Peripheral blood smear · field centered on one cell: 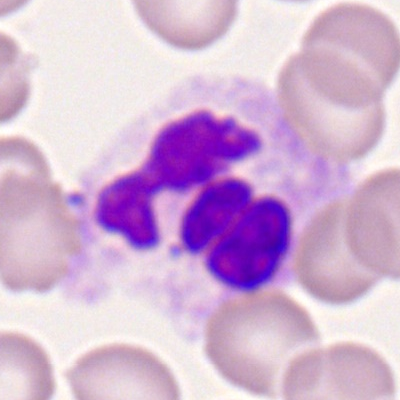

Specimen: peripheral blood film.
Cell: neutrophil (segmented).
Lineage: myeloid.